Bone marrow smear; brightfield, 40× oil-immersion objective: 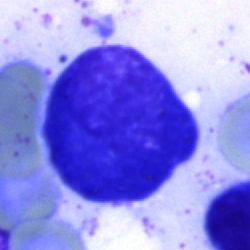
Impression → progranulocyte.